Bone marrow smear · brightfield, 40× oil-immersion objective — 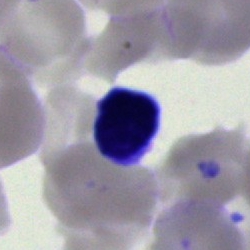 Classification = lymphocyte.